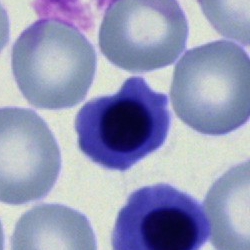
This is a nucleated red cell.